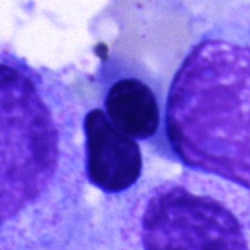 Morphology → unidentifiable cell.